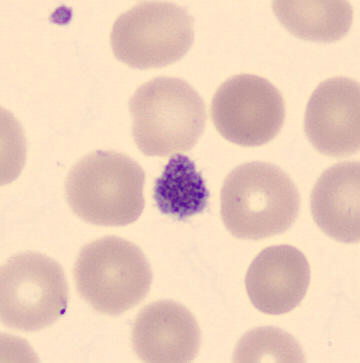 Q: What is this?
A: This is a thrombocyte.